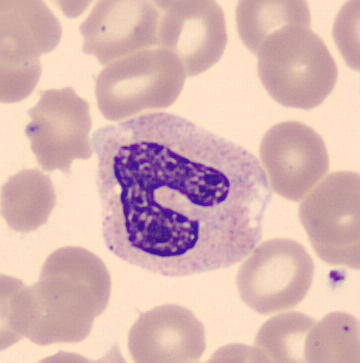The cell is band-form neutrophil.

Acquisition: CellaVision DM96 digital cell image; cell of interest centered in the field; peripheral blood smear.